Bone marrow smear
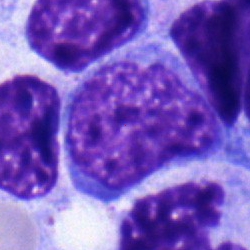 Classification = monocyte.